Bone marrow aspirate smear
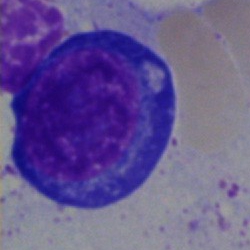 Q: What type of cell is this?
A: A normoblast.